Bone marrow aspirate smear: 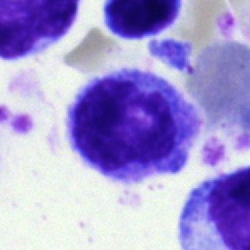

This is a monocyte.